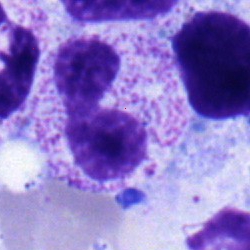Showing a band neutrophil.